Bone marrow smear
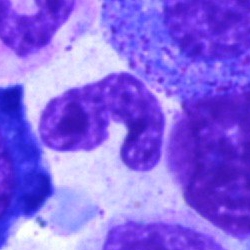Morphology — band neutrophil.